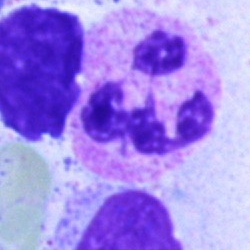 Cell type: polymorphonuclear neutrophil.